Image size 250×250; bone marrow aspirate smear
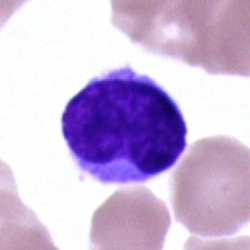

Cell: lymphocyte.